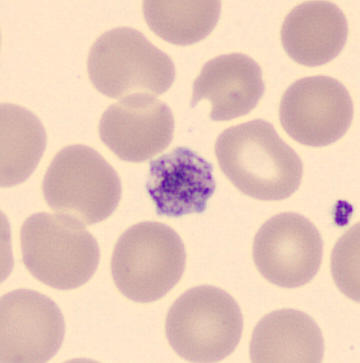 Peripheral blood smear; automated cell imaging (CellaVision DM96); 360 by 363 pixels.

Platelet (thrombocyte).